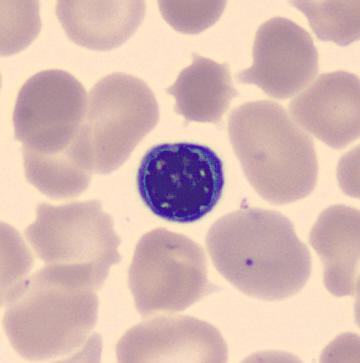Specimen: peripheral blood smear.
Morphological class: normoblast.
Lineage: erythroid.
Acquisition: 360×363 px · May-Grünwald-Giemsa-stained.